Pappenheim-stained. Bone marrow aspirate smear
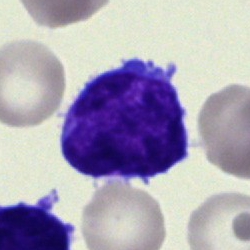Classification — blast.